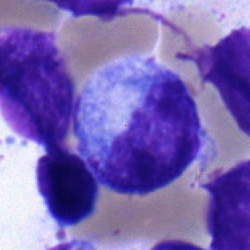

Bone marrow aspirate smear, cell at the center — metamyelocyte.